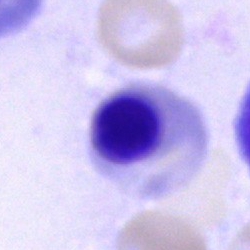
Specimen: bone marrow smear.
Cell type: erythroblast.